Bone marrow smear — 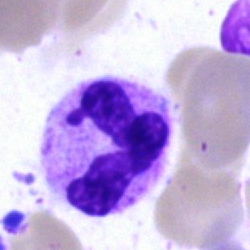

Specimen: bone marrow smear.
Classification: polymorphonuclear neutrophil.